Bone marrow smear · 250 by 250 pixels.
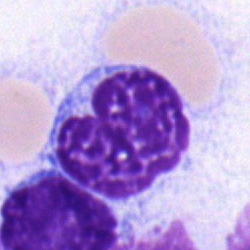
Cell type — lymphocyte.